Bone marrow aspirate smear
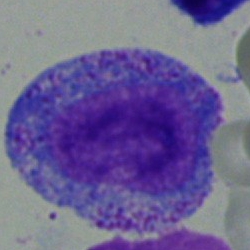

Q: What type of cell is this?
A: This is a promyelocyte.